Bone marrow aspirate smear · 250×250 px · cropped around one cell
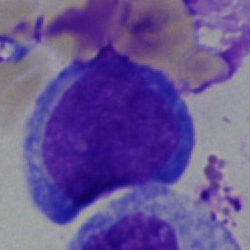
Specimen: bone marrow aspirate smear.
Classification: blast.